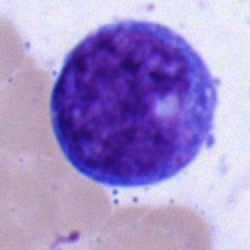 A blast.